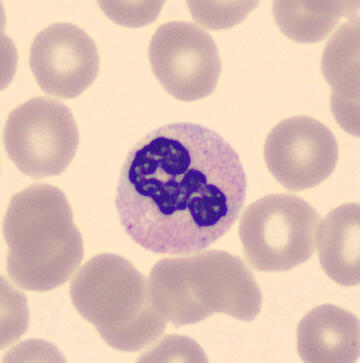

The cell shown is a band neutrophil.
Image: Cropped around one cell · peripheral blood smear.